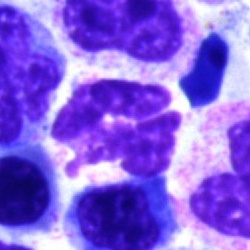
A segmented neutrophil.